Bone marrow aspirate smear; cell of interest centered in the field; brightfield microscopy, 40× oil immersion:
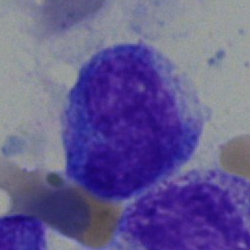

Specimen: bone marrow aspirate smear.
Classification: blast.